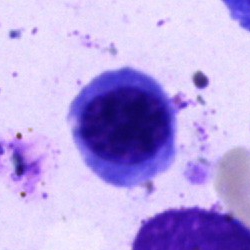
Specimen: bone marrow aspirate smear.
Classification: nucleated red blood cell.